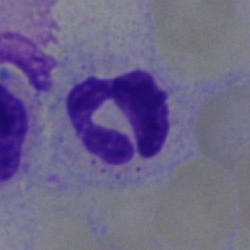 Cell at the center identified as a polymorphonuclear neutrophil.